Bone marrow smear: 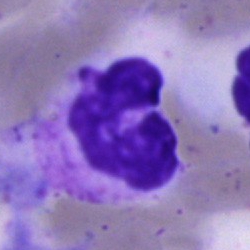 Cell type = polymorphonuclear neutrophil.